Bone marrow aspirate smear — 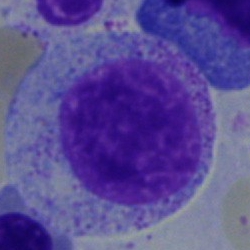

Morphology → myelocyte.